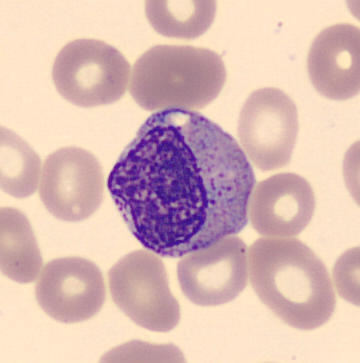Preparation: Peripheral blood smear.
Impression — myelocyte.